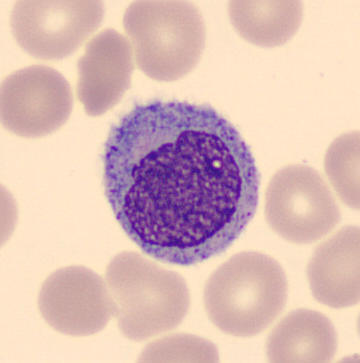 Q: What is shown here?
A: A monocyte.
Acquisition: MGG stain; automated cell imaging (CellaVision DM96); peripheral blood film.